Cropped around one cell. Image size 250×250. Bone marrow smear — 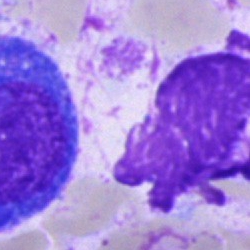

This is an artifact.